Bone marrow aspirate smear.
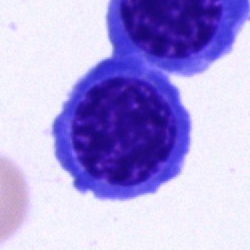The cell is erythroblast.